Bone marrow aspirate smear
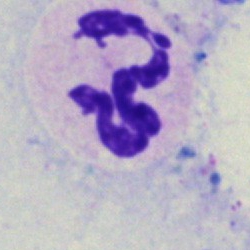Q: Which cell type is shown here?
A: It is a neutrophil (segmented).